Bone marrow smear.
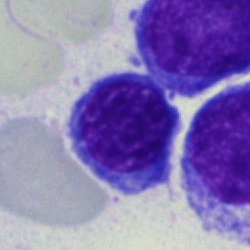

Nucleated red blood cell.